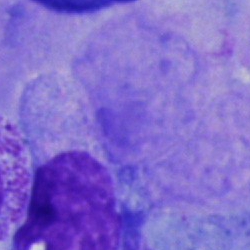 This is an artefact.